Bone marrow smear.
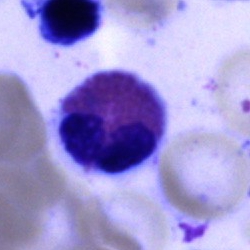Cell type: eosinophilic granulocyte.